250×250; bone marrow aspirate smear:
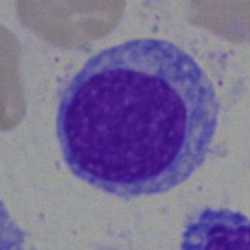Cell at the center identified as a lymphocyte.